Bone marrow aspirate smear.
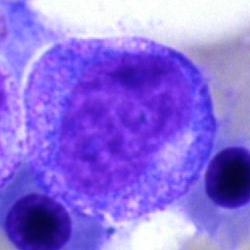 A promyelocyte.